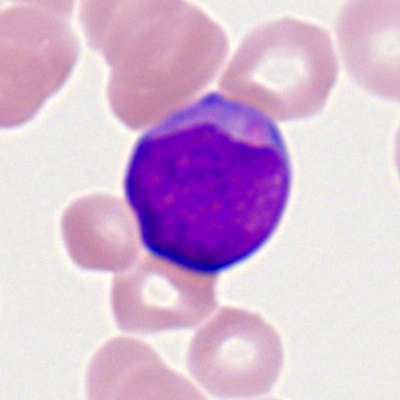

A myeloblast on a peripheral blood smear.